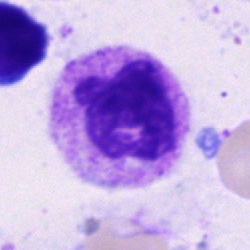

Impression → polymorphonuclear neutrophil.